250 by 250 pixels. Bone marrow aspirate smear.
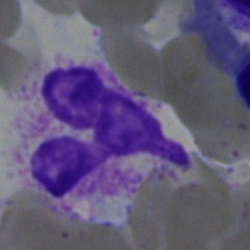
Q: What is shown here?
A: An artifact.